Bone marrow smear
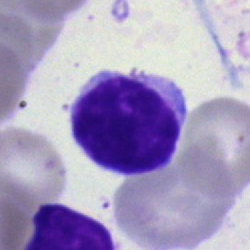
Specimen: bone marrow smear.
Classification: lymphocyte.
Lineage: lymphoid.